Brightfield, 40× oil-immersion objective; bone marrow aspirate smear; 250 by 250 pixels.
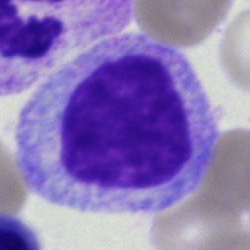
Impression — myelocyte.